Pappenheim-stained. Brightfield microscopy, 40× oil immersion. Bone marrow aspirate smear.
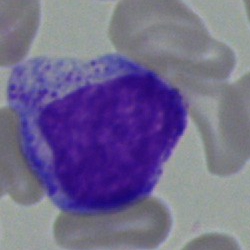Morphology consistent with a myelocyte.